Bone marrow smear. Cell of interest centered in the field: 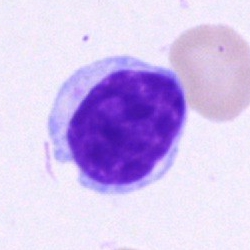

This is a lymphocyte.